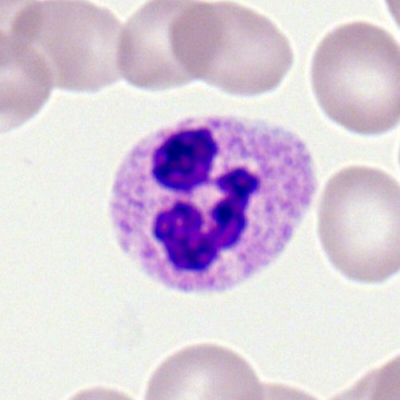 Morphology — segmented neutrophil.